Bone marrow aspirate smear · MGG-stained: 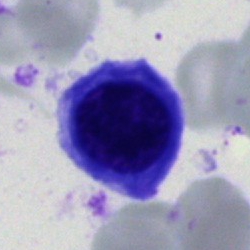

Q: What is the morphological classification of this cell?
A: It is a normoblast.